Bone marrow aspirate smear — 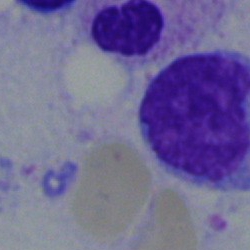A blast.